Bone marrow smear: 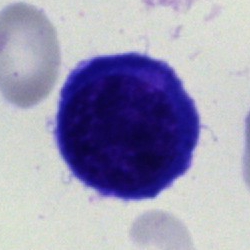{"cell_type": "nucleated red cell"}